Bone marrow aspirate smear:
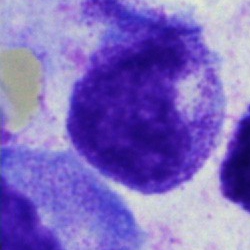
{"cell_type": "promyelocyte"}